Image size 250×250; May-Grünwald-Giemsa stain; bone marrow smear:
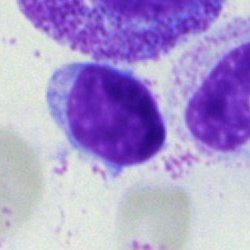
Morphological class = lymphocyte.